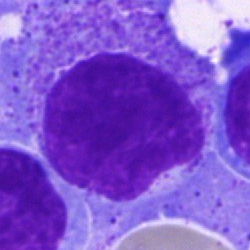 Morphological class = progranulocyte.